Pappenheim-stained; bone marrow smear; field centered on one cell
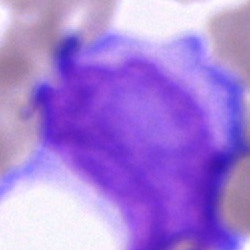The cell is blast cell.